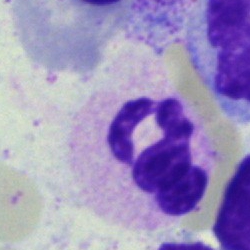Cell at the center identified as a neutrophil (segmented).